Bone marrow smear — 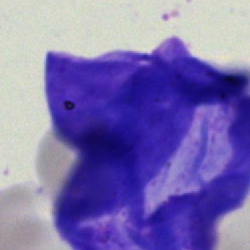 Q: What is shown here?
A: Artefact.